Bone marrow aspirate smear. 40× objective, oil immersion. Cell of interest centered in the field
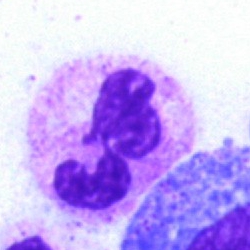 Q: Identify the cell.
A: A neutrophil (segmented).